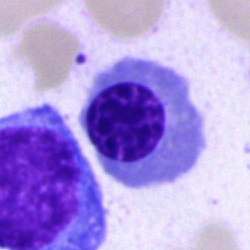

Bone marrow aspirate smear, cell at the center — nucleated red blood cell.